Bone marrow smear:
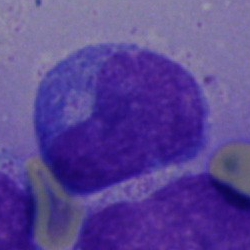 Impression → blast.